Bone marrow smear.
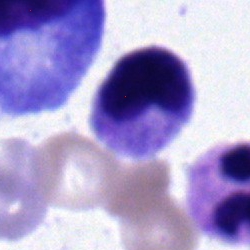Showing a metamyelocyte.